Bone marrow smear. May-Grünwald-Giemsa/Pappenheim stain. 250×250
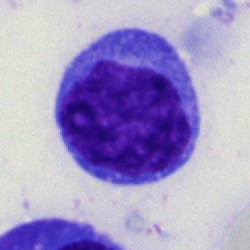 Morphology → segmented neutrophil.